Bone marrow smear; May-Grünwald-Giemsa stain:
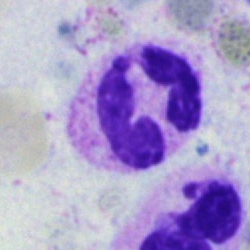
The cell type is polymorphonuclear neutrophil.